Cell of interest centered in the field · bone marrow smear — 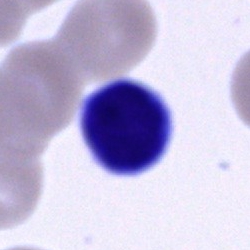A lymphocyte.